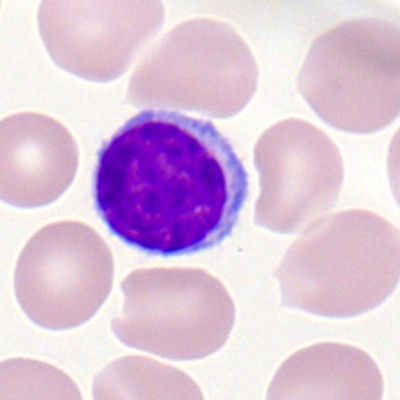Showing a lymphocyte.